Bone marrow aspirate smear · 250×250 px.
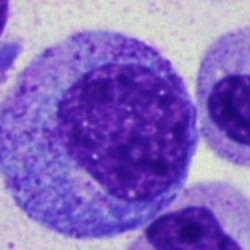

Morphological class — promyelocyte.